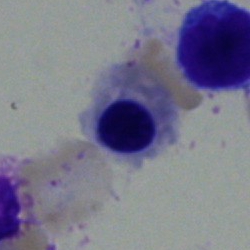Impression — nucleated red blood cell.